Bone marrow aspirate smear · brightfield microscopy, 40× oil immersion · 250×250 px: 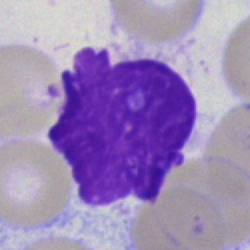
Morphology consistent with an artifact.